Bone marrow smear: 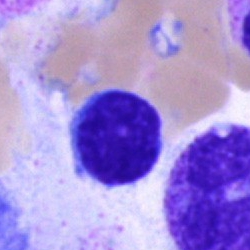
Lymphocyte.